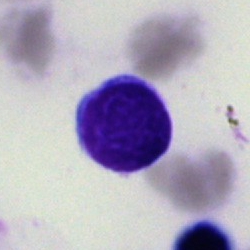
Cell = lymphocyte.